Bone marrow smear.
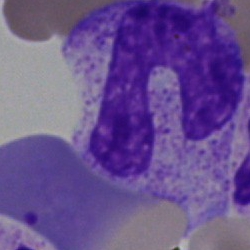 Neutrophil (band).